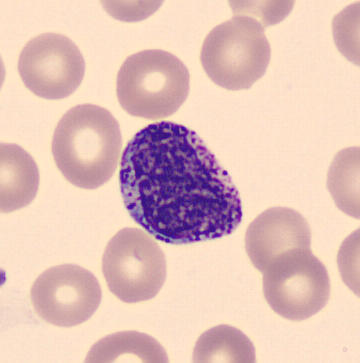Cell at the center identified as a myelocyte.
Peripheral blood film; imaged on a CellaVision DM96 analyser.